Brightfield microscopy, 40× oil immersion; bone marrow smear.
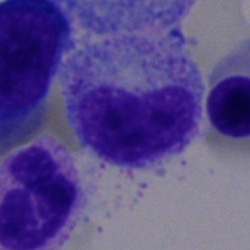
Q: Identify the cell.
A: Metamyelocyte.